Cell of interest centered in the field · bone marrow aspirate smear
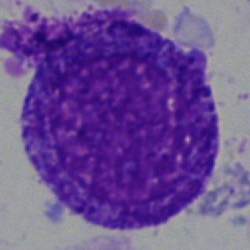 Impression — promyelocyte.